Bone marrow aspirate smear: 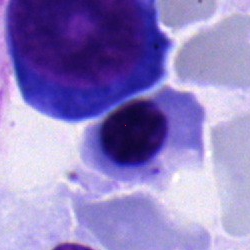
Showing a normoblast.